Bone marrow smear.
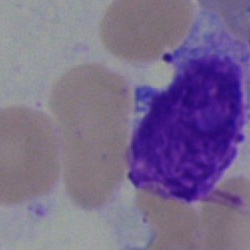
An artefact.